Peripheral blood smear
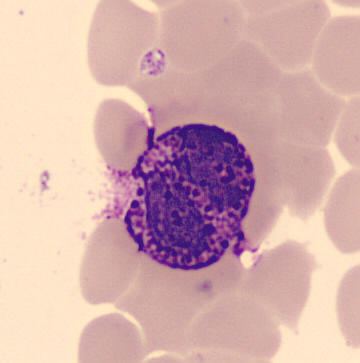 Showing a basophil.